Peripheral blood smear; field centered on one cell: 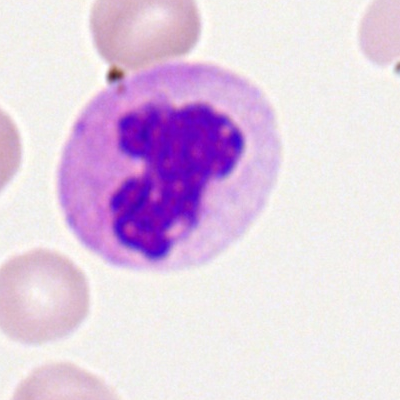

Cell = neutrophil (segmented).